40× oil immersion · bone marrow smear · 250×250 px: 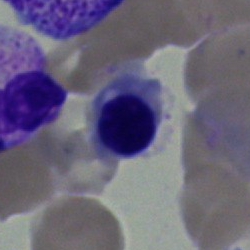

A nucleated red blood cell.